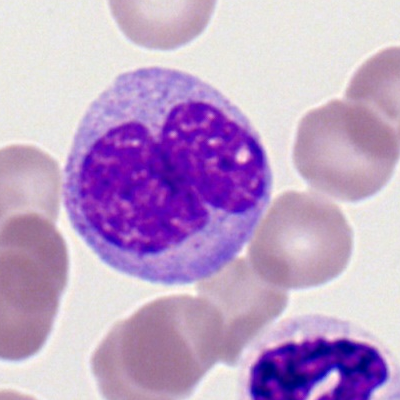Morphological class — monocyte.